Peripheral blood smear. Cropped around one cell — 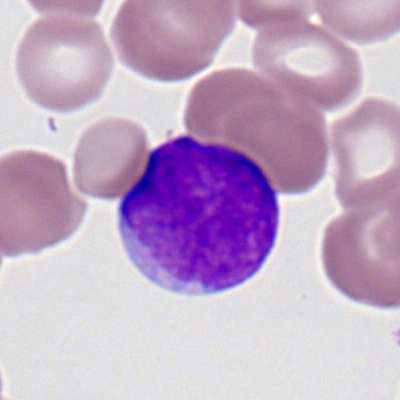

Classification — myeloid blast.